Bone marrow smear — 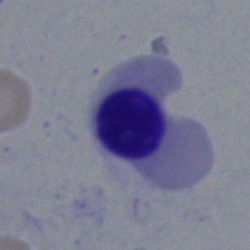
Q: What is shown here?
A: This is a nucleated red cell.